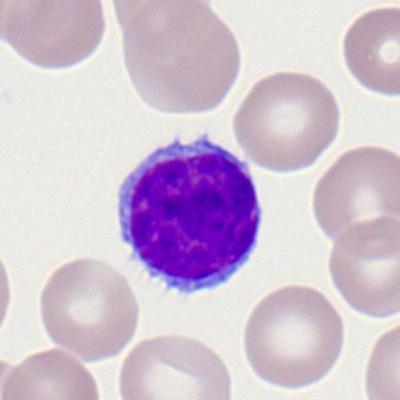
Morphology → lymphocyte.